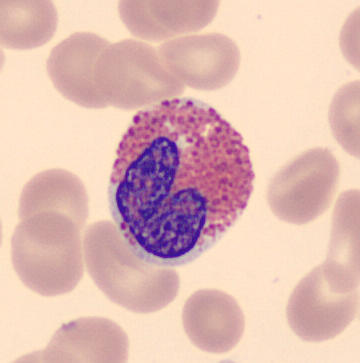

Specimen: peripheral blood smear.
Morphological class: eosinophil.